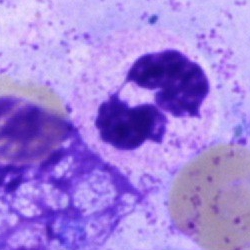

A segmented neutrophil on a bone marrow smear.